Bone marrow smear.
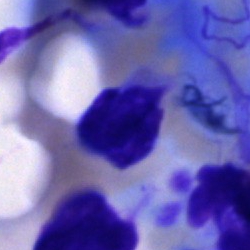

An artifact.